Bone marrow aspirate smear · brightfield, 40× oil-immersion objective
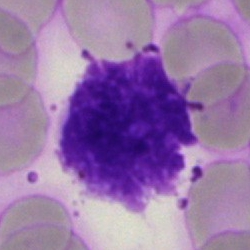 An artifact.